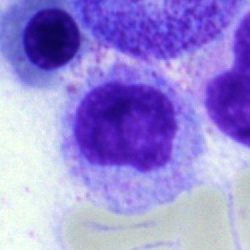

Impression → myelocyte.